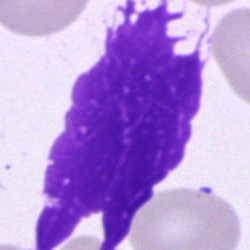 {"cell_type": "artefact"}